Peripheral blood film.
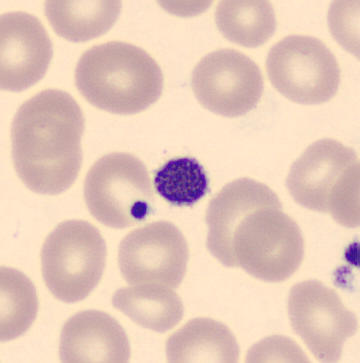Morphology consistent with a platelet.